Bone marrow smear
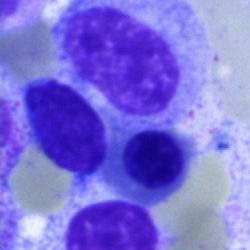

This is a nucleated red cell.